Bone marrow smear · cropped around one cell — 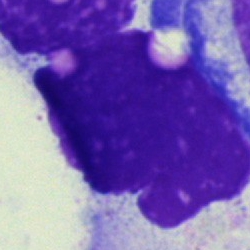
Impression → artifact.